Bone marrow aspirate smear; 250 by 250 pixels.
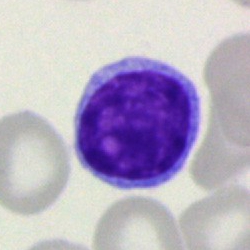
Morphology consistent with a lymphocyte.